Bone marrow smear.
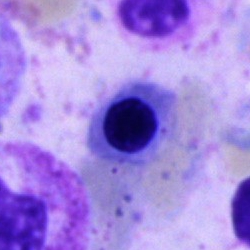

Morphology consistent with an erythroblast.